Peripheral blood film. 100× oil immersion, 14.14 px/µm. Romanowsky-type stain
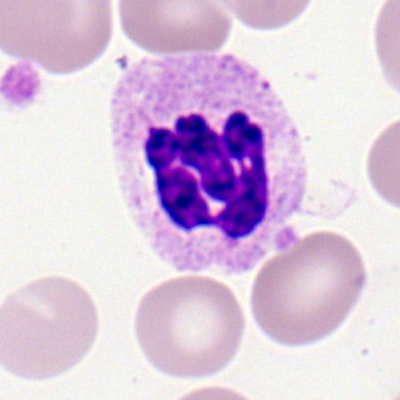

Morphology — polymorphonuclear neutrophil.